Image size 250×250 · bone marrow smear — 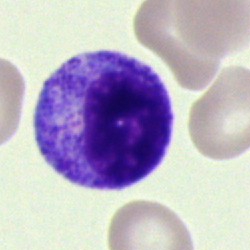{"cell_type": "myelocyte", "lineage": "myeloid"}